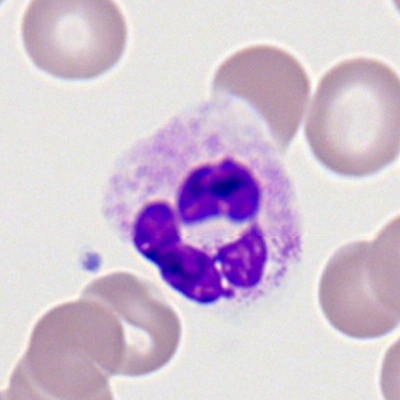The cell is segmented neutrophil.